Bone marrow smear:
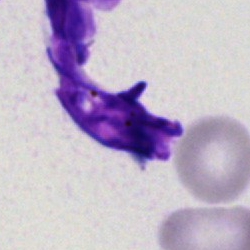Morphology → artefact.